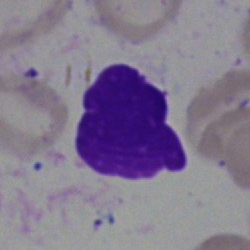
Q: What is shown here?
A: Artifact.